Brightfield microscopy, 40× oil immersion · bone marrow smear · cropped around one cell
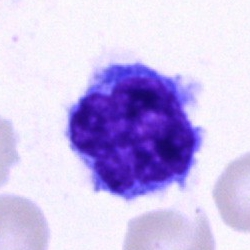
Cell — lymphocyte.